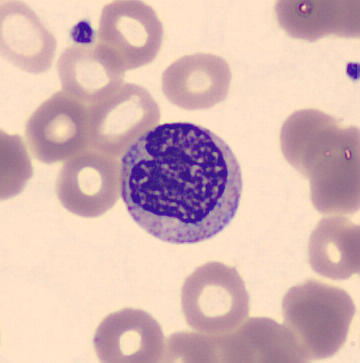 Peripheral blood film. Automated cell imaging (CellaVision DM96). Single-cell crop. Classification = metamyelocyte.